Bone marrow aspirate smear.
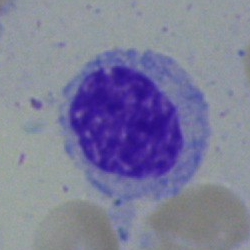 Specimen: bone marrow aspirate smear.
Cell: myelocyte.
Lineage: myeloid.